250 by 250 pixels · brightfield, 40× oil-immersion objective · bone marrow smear: 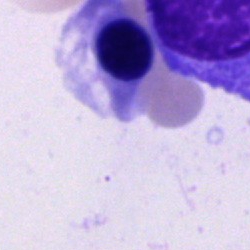An erythroblast.